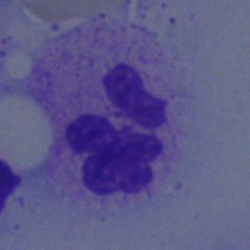
Cell at the center identified as a neutrophil (segmented).